Brightfield, 40× oil-immersion objective. Image size 250×250. Bone marrow aspirate smear: 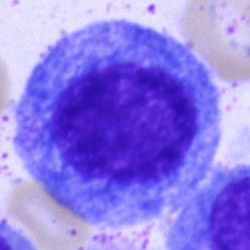Specimen: bone marrow aspirate smear.
Classification: progranulocyte.